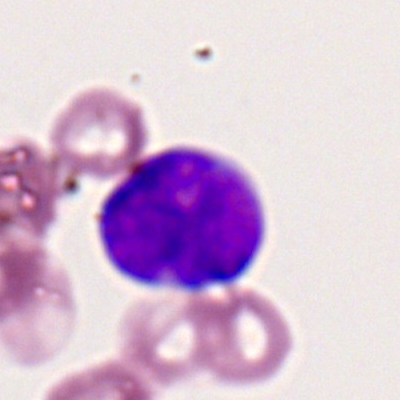 Peripheral blood smear showing a myeloid blast.